Bone marrow smear:
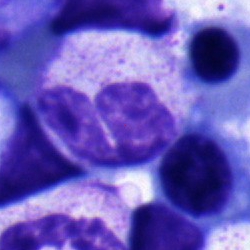
The cell shown is a neutrophil (segmented).